May-Grünwald-Giemsa/Pappenheim stain. Bone marrow smear:
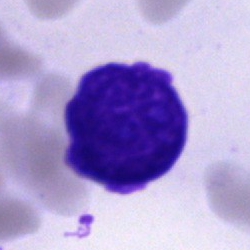

Specimen: bone marrow aspirate smear.
Classification: artifact.